Bone marrow aspirate smear; field centered on one cell
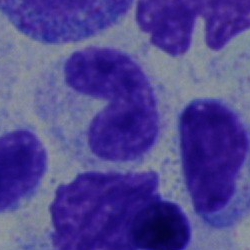
Cell = neutrophil (band).